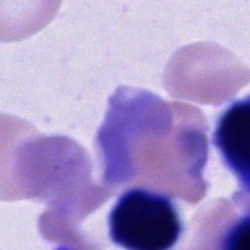 Q: What type of cell is this?
A: This is an unidentifiable cell.